Brightfield, 40× oil-immersion objective. Bone marrow smear:
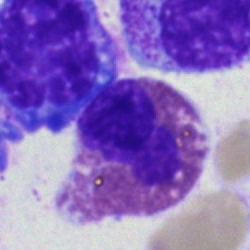 Morphology consistent with an eosinophilic granulocyte.